Romanowsky-stained; peripheral blood smear
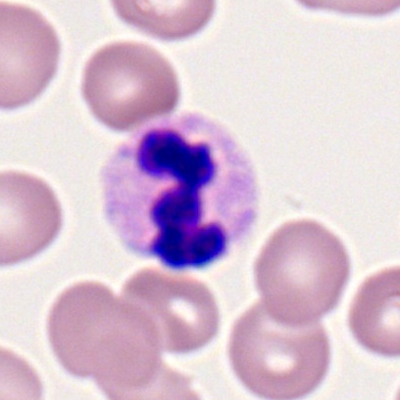
{"cell_type": "polymorphonuclear neutrophil", "lineage": "myeloid"}